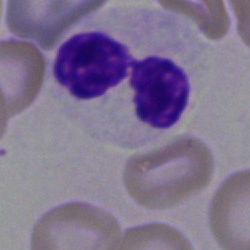{"cell_type": "segmented neutrophil"}